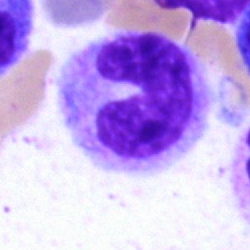
A band neutrophil.